Bone marrow smear; 40× oil immersion.
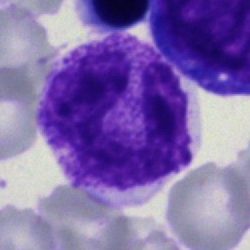Cell at the center identified as a neutrophil (band).